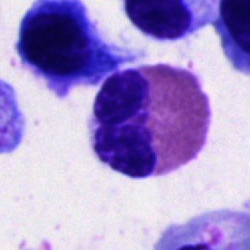

Q: What is the morphological classification of this cell?
A: Eosinophil.